Bone marrow smear: 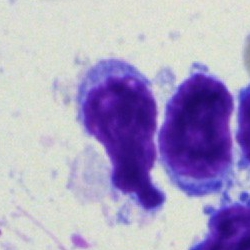

Q: What is the morphological classification of this cell?
A: This is a lymphocyte.